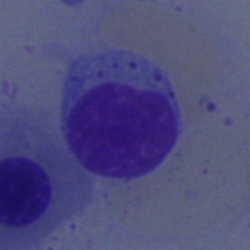 Specimen: bone marrow smear.
Cell: lymphocyte.
Lineage: lymphoid.